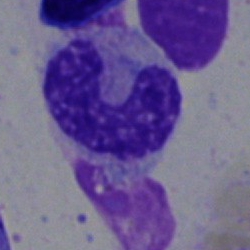Morphology — band-form neutrophil.